Pappenheim-stained · bone marrow smear · image size 250×250
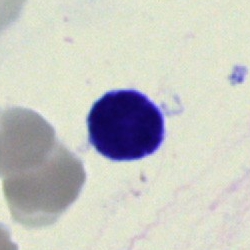

Q: Which cell type is shown here?
A: This is a lymphocyte.